Bone marrow aspirate smear; cell of interest centered in the field
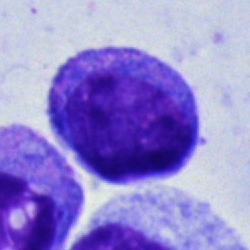 Specimen: bone marrow smear.
Classification: blast.